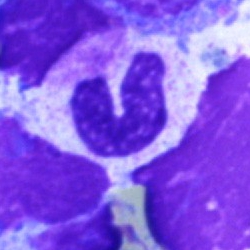

Cell: neutrophil (band).